Bone marrow aspirate smear.
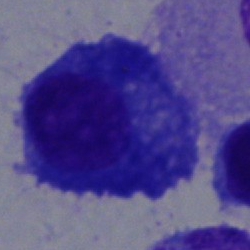 Morphological class — plasmacyte.